250×250 px. Bone marrow smear. May-Grünwald-Giemsa/Pappenheim stain: 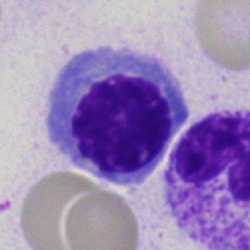 Specimen: bone marrow aspirate smear.
Cell: nucleated red cell.
Lineage: erythroid.